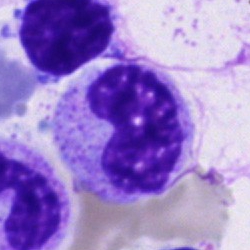

{"cell_type": "metamyelocyte", "lineage": "myeloid"}